Bone marrow aspirate smear; 40× objective, oil immersion
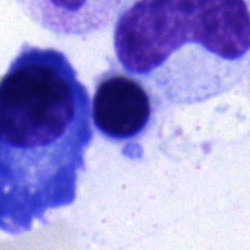 Specimen: bone marrow aspirate smear.
Morphological class: erythroblast.
Lineage: erythroid.